Bone marrow smear · single-cell crop · May-Grünwald-Giemsa stain
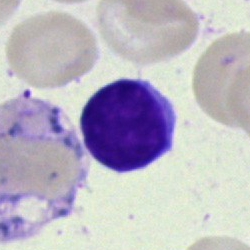

Showing a lymphocyte.